Bone marrow aspirate smear
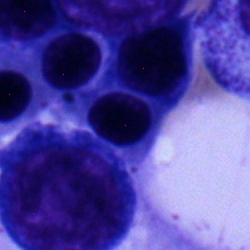The morphological class is erythroblast.